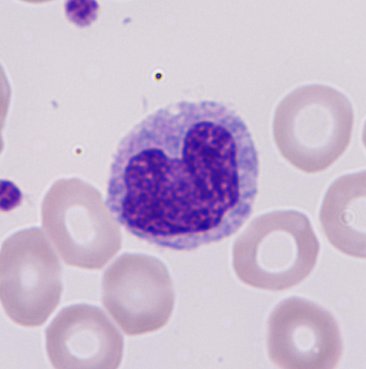 Peripheral blood smear. Q: Identify the cell.
A: It is a monocyte.